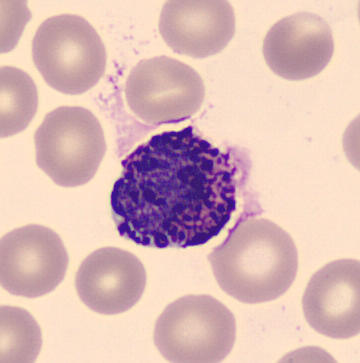 Preparation: Peripheral blood film. Q: What is the morphological classification of this cell?
A: It is a basophil.